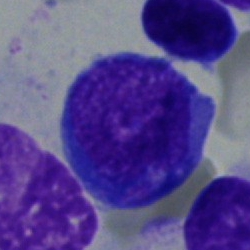Cell type = blast.